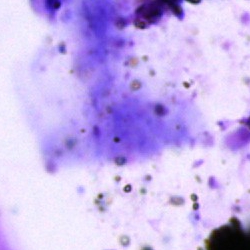
Impression → artifact.